Cell of interest centered in the field; peripheral blood film; Romanowsky-type stain — 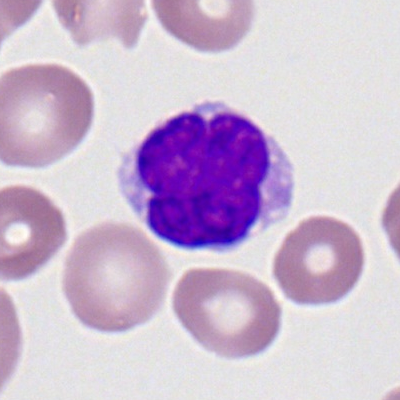 The cell shown is a lymphocyte.